Peripheral blood smear
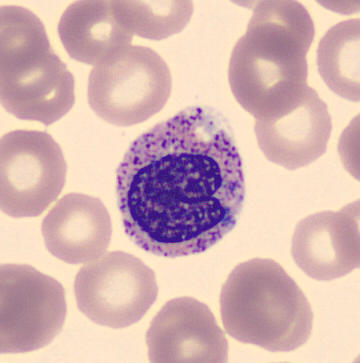 Showing a metamyelocyte.